MGG stain · 360×363 · peripheral blood film.
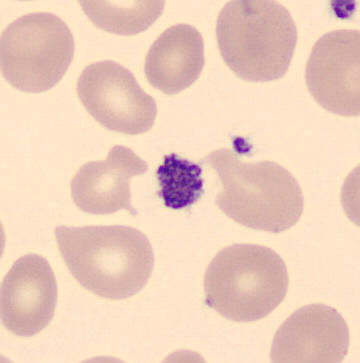
Specimen: peripheral blood smear.
Classification: platelet (thrombocyte).